May-Grünwald-Giemsa/Pappenheim stain. Field centered on one cell. Bone marrow aspirate smear.
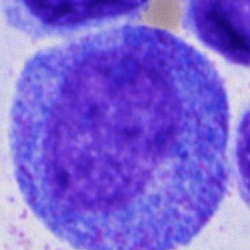

Specimen: bone marrow smear.
Cell: promyelocyte.
Lineage: myeloid.